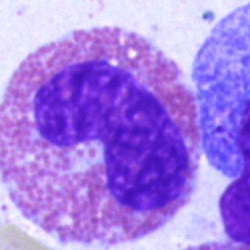
Specimen: bone marrow aspirate smear.
Classification: eosinophilic granulocyte.
Lineage: myeloid.